Peripheral blood smear: 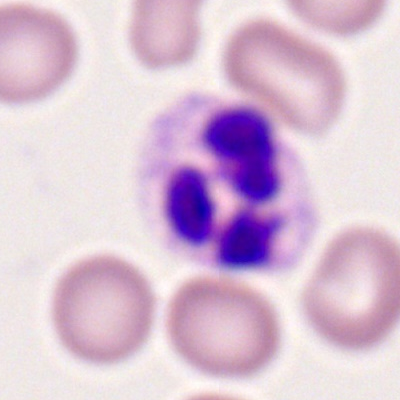
Q: Identify the cell.
A: This is a neutrophil (segmented).